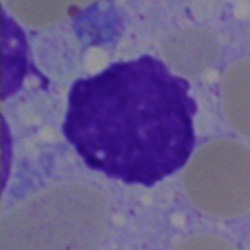Impression → artifact.